May-Grünwald-Giemsa stain; bone marrow smear; field centered on one cell — 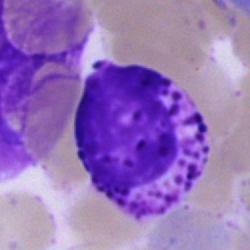
Q: What is shown here?
A: A basophilic granulocyte.